Bone marrow smear:
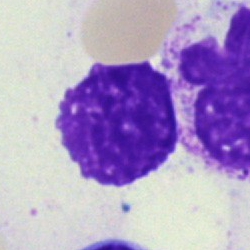Morphology consistent with an artifact.